Single-cell crop · bone marrow aspirate smear.
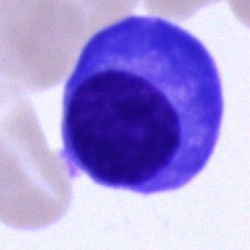Q: What type of cell is this?
A: A plasmacyte.